Bone marrow smear: 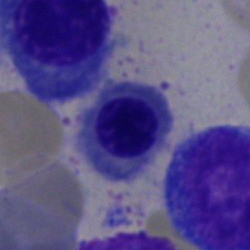Morphology — erythroblast.